Bone marrow aspirate smear.
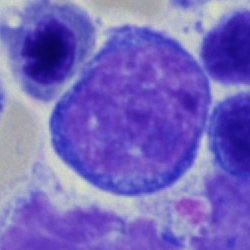
The cell type is proerythroblast.